Bone marrow aspirate smear: 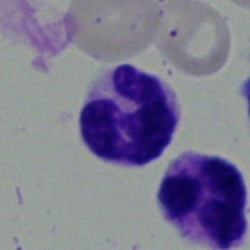

Q: What type of cell is this?
A: Segmented neutrophil.